Peripheral blood smear.
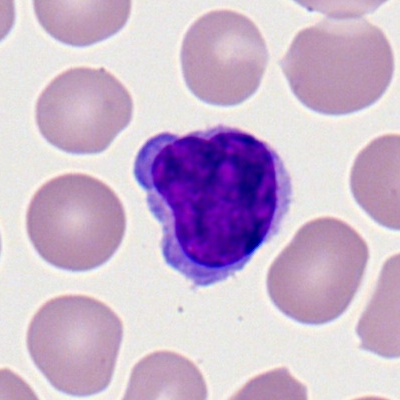Q: What type of cell is this?
A: It is a typical lymphocyte.